May-Grünwald-Giemsa stain · bone marrow smear.
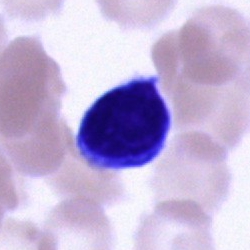

Q: Identify the cell.
A: This is a lymphocyte.